Bone marrow smear:
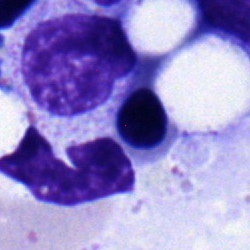

{"cell_type": "eosinophilic granulocyte", "lineage": "myeloid"}